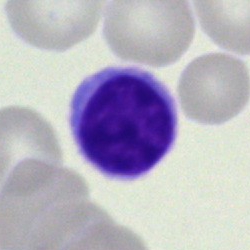

Q: Which cell type is shown here?
A: It is a lymphocyte.